250×250 px; bone marrow aspirate smear: 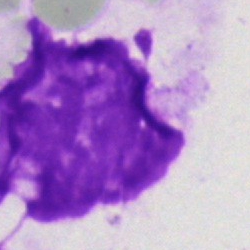 Showing an artefact.